Peripheral blood smear: 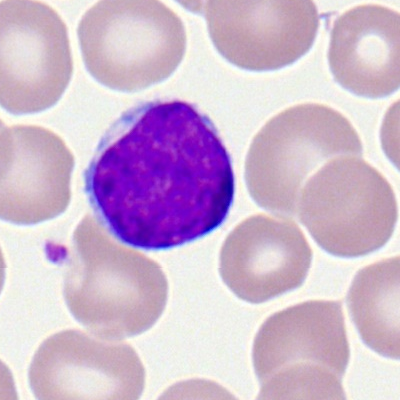 Q: What cell is this?
A: This is a typical lymphocyte.